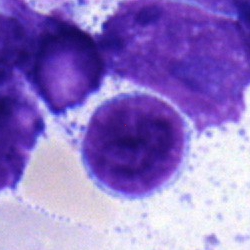
A lymphocyte on a bone marrow smear.